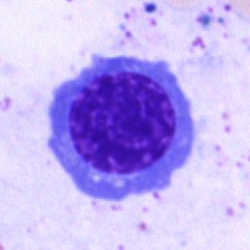 Specimen: bone marrow smear.
Classification: normoblast.